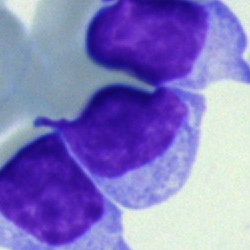Morphological class: lymphocyte.